Bone marrow aspirate smear.
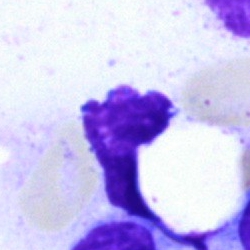Showing an artifact.